Image size 250×250 · bone marrow smear:
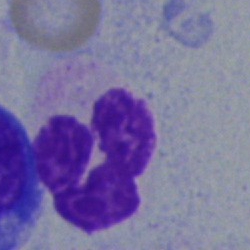 This is a neutrophil (segmented).